Cropped around one cell · 100× objective, oil immersion · peripheral blood smear.
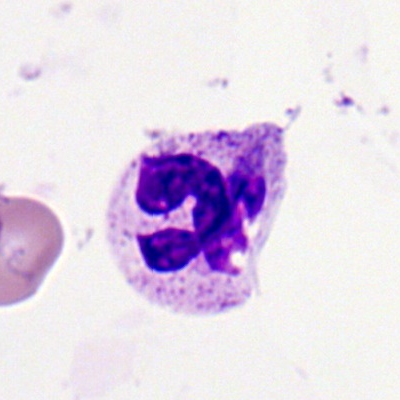
A polymorphonuclear neutrophil.